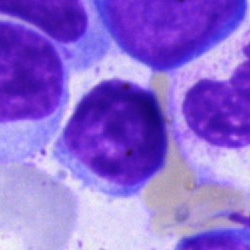
{"cell_type": "lymphocyte"}